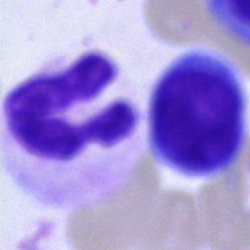 Cell = neutrophil (segmented).